Bone marrow aspirate smear.
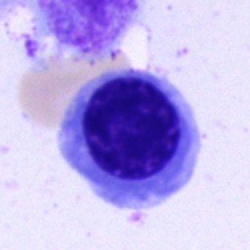The classification is nucleated red cell.